Bone marrow smear.
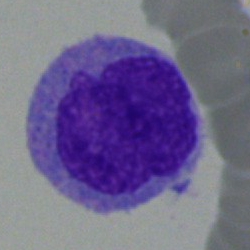 Q: Identify the cell.
A: This is a monocyte.